Bone marrow aspirate smear · May-Grünwald-Giemsa stain.
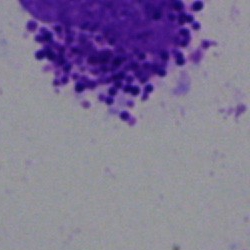 The cell is basophilic granulocyte.